Bone marrow aspirate smear · image size 250×250 — 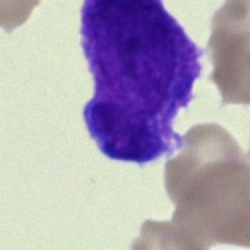

Q: What type of cell is this?
A: This is a blast.